Bone marrow aspirate smear: 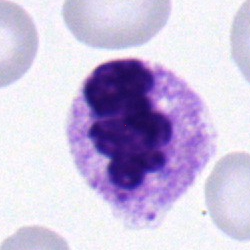A segmented neutrophil.